Brightfield microscopy, 40× oil immersion · bone marrow smear · MGG-stained.
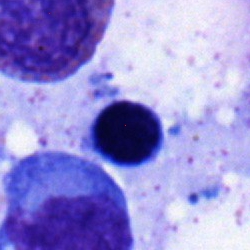Specimen: bone marrow aspirate smear.
Classification: nucleated red cell.
Lineage: erythroid.